Bone marrow aspirate smear; May-Grünwald-Giemsa/Pappenheim stain: 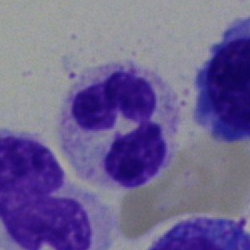 Morphological class — segmented neutrophil.